Bone marrow smear: 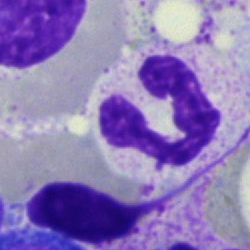

Q: Identify the cell.
A: This is a polymorphonuclear neutrophil.